Bone marrow smear
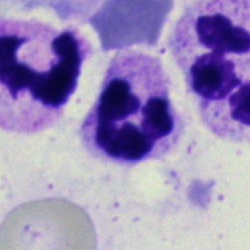Q: What type of cell is this?
A: This is a segmented neutrophil.